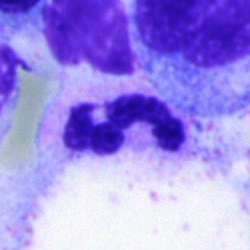
This is a polymorphonuclear neutrophil.